May-Grünwald-Giemsa stain. 250 by 250 pixels. Bone marrow smear
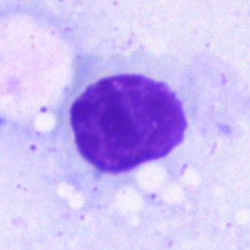 Cell at the center identified as an artefact.